Bone marrow smear:
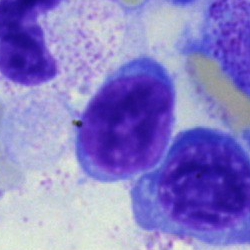Cell — lymphocyte.